Bone marrow smear.
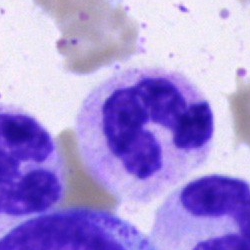 Cell = neutrophil (segmented).